Bone marrow smear: 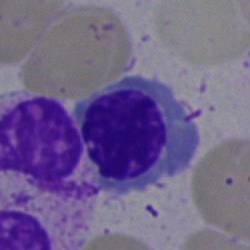Morphological class = normoblast.